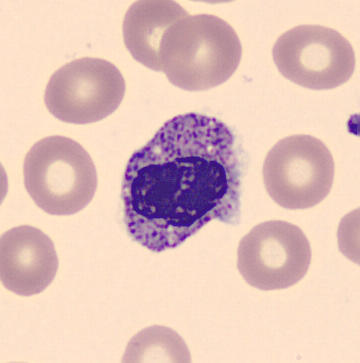Cell: metamyelocyte.